Bone marrow aspirate smear.
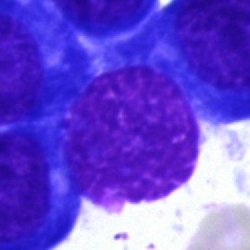Specimen: bone marrow aspirate smear.
Classification: artefact.